Bone marrow smear: 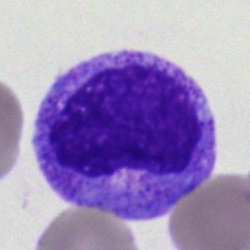

The cell type is metamyelocyte.